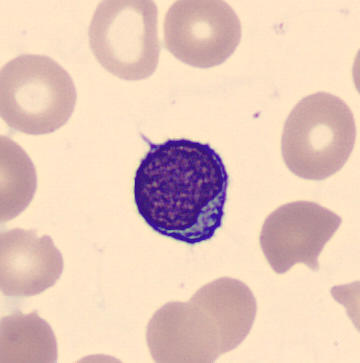

MGG-stained; peripheral blood smear; imaged on a CellaVision DM96 analyser.

Q: Identify the cell.
A: A lymphocyte.